Bone marrow smear — 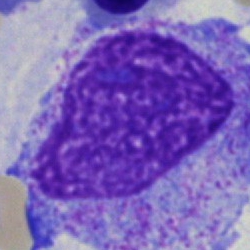 The cell is progranulocyte.